MGG-stained; brightfield, 40× oil-immersion objective; bone marrow aspirate smear
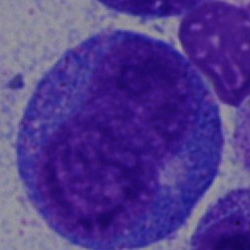 {"cell_type": "progranulocyte", "lineage": "myeloid"}